Bone marrow aspirate smear · 250×250.
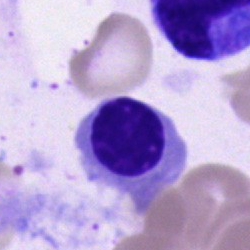

Cell type: nucleated red cell.